Bone marrow smear — 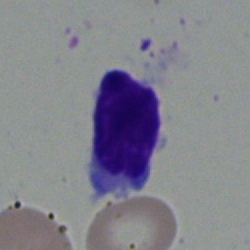

The cell shown is a lymphocyte.